Bone marrow aspirate smear — 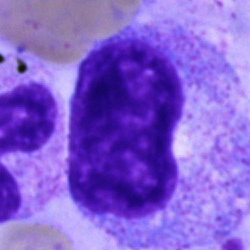 Specimen: bone marrow smear.
Cell: progranulocyte.